Peripheral blood film: 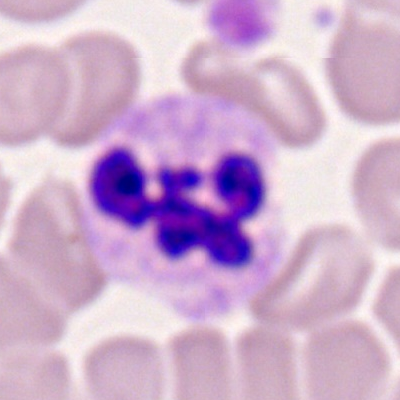
Morphology consistent with a polymorphonuclear neutrophil.